Brightfield microscopy, 40× oil immersion. Bone marrow aspirate smear
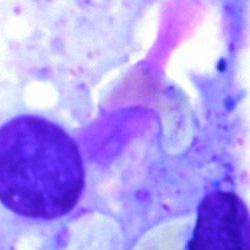
An artifact.